May-Grünwald-Giemsa/Pappenheim stain; bone marrow aspirate smear; single-cell crop
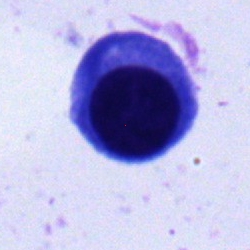
Morphological class: plasmacyte.